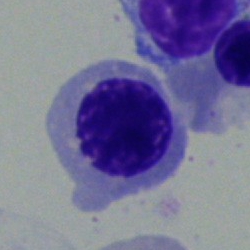
The cell shown is a normoblast.